Cropped around one cell · Pappenheim-stained · bone marrow aspirate smear: 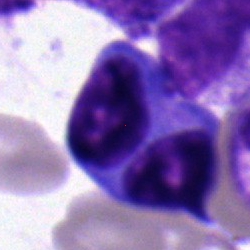
Plasma cell.